Cropped around one cell; bone marrow aspirate smear; 250 by 250 pixels — 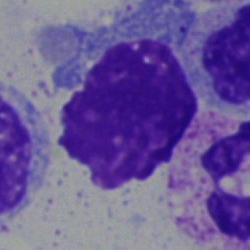Morphology — artifact.